Bone marrow smear; 40× oil immersion: 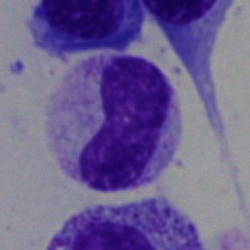
Eosinophil.